Bone marrow smear: 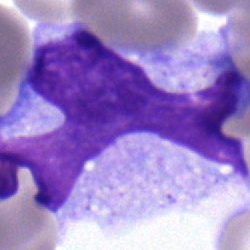

Monocyte.